Bone marrow smear — 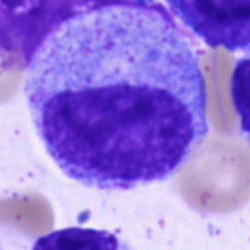 Showing a progranulocyte.